Bone marrow smear — 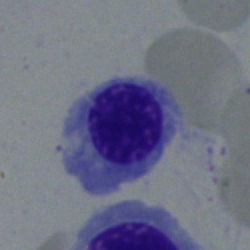 {"cell_type": "normoblast", "lineage": "erythroid"}